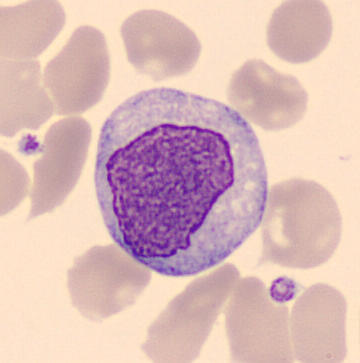Q: What is shown here?
A: A monocyte. Acquisition: Peripheral blood film; single-cell crop; image size 360×363.